Bone marrow aspirate smear.
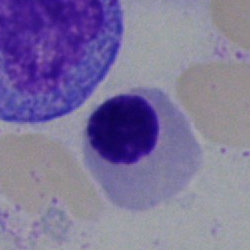

The morphological class is normoblast.